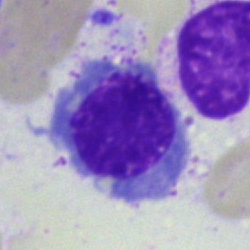

Q: Identify the cell.
A: An erythroblast.